Bone marrow smear: 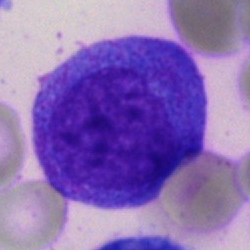

This is a progranulocyte.